250×250 · brightfield, 40× oil-immersion objective · bone marrow aspirate smear
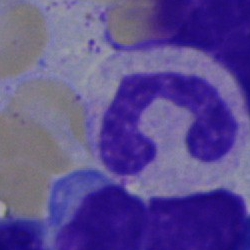Q: What is the morphological classification of this cell?
A: It is a band-form neutrophil.